Bone marrow aspirate smear.
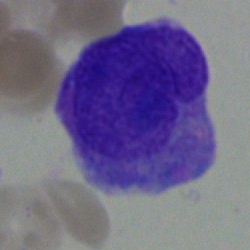 {"cell_type": "blast cell"}